Bone marrow aspirate smear. Brightfield microscopy, 40× oil immersion:
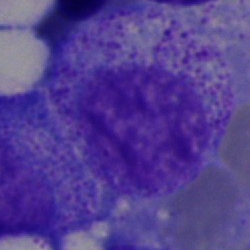
An artifact.